Bone marrow smear: 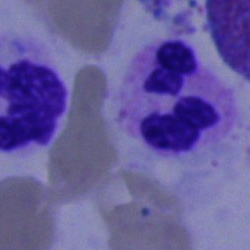

Q: Which cell type is shown here?
A: It is a polymorphonuclear neutrophil.